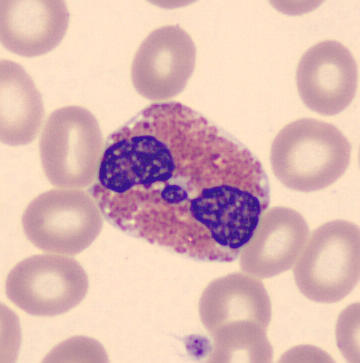 Morphological class: eosinophilic granulocyte.
Acquisition: MGG-stained · peripheral blood smear.